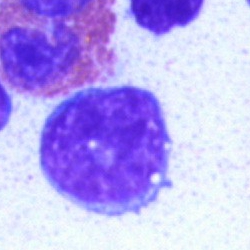

Morphological class = lymphocyte.